Bone marrow aspirate smear — 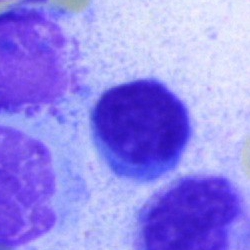{"cell_type": "lymphocyte"}